Bone marrow aspirate smear — 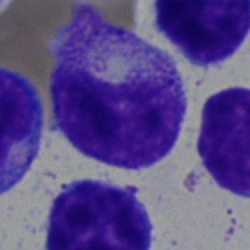
The classification is metamyelocyte.